Brightfield microscopy, 40× oil immersion. Bone marrow aspirate smear. Field centered on one cell — 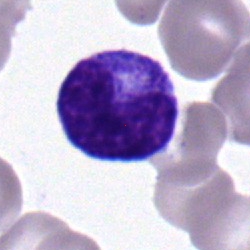

This is a metamyelocyte.